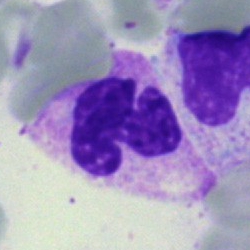
Morphological class: neutrophil (segmented).